400×400. Peripheral blood film:
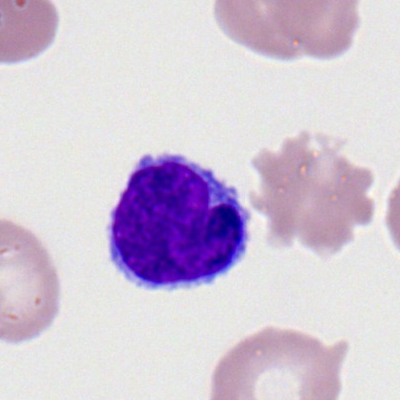
Classification: typical lymphocyte.